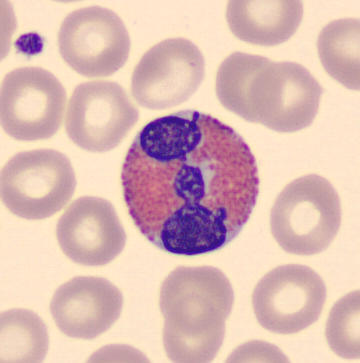

Morphological class: eosinophil.
Peripheral blood film.